Bone marrow aspirate smear.
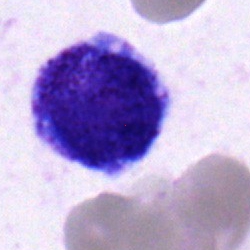Specimen: bone marrow aspirate smear.
Cell: blast.